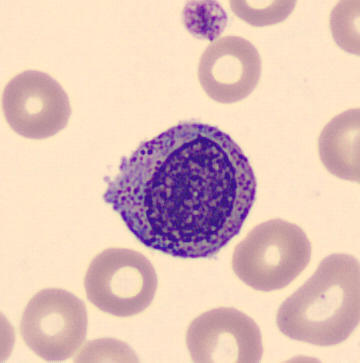
Acquisition: Peripheral blood smear.
A myelocyte.